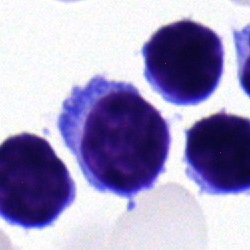
Morphological class: lymphocyte.